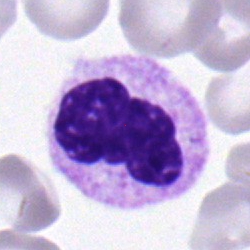

Cell — neutrophil (segmented).